Bone marrow smear.
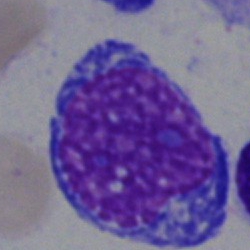 Specimen: bone marrow smear.
Classification: artefact.